Bone marrow smear:
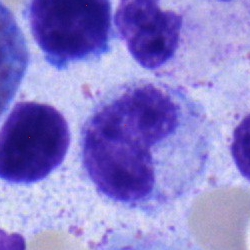
Morphology — stab cell.